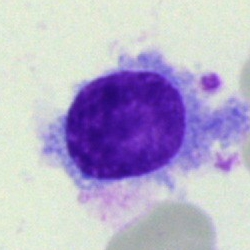

The cell is hairy cell.